250×250; bone marrow smear: 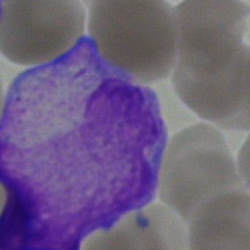 Classification: blast.